Bone marrow smear; 40× objective, oil immersion
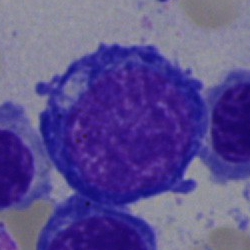 Impression — nucleated red blood cell.